Bone marrow smear — 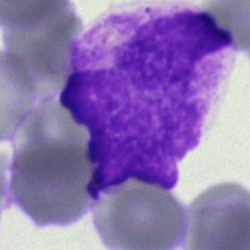The morphological class is artifact.